250 by 250 pixels · bone marrow aspirate smear · May-Grünwald-Giemsa/Pappenheim stain:
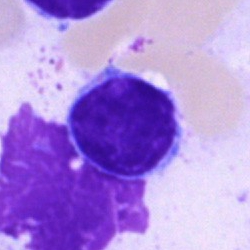Cell type = lymphocyte.